Bone marrow smear; May-Grünwald-Giemsa stain; 250 by 250 pixels.
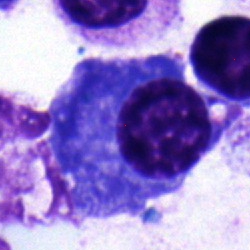
Morphology → plasmacyte.